Bone marrow aspirate smear. Cell of interest centered in the field.
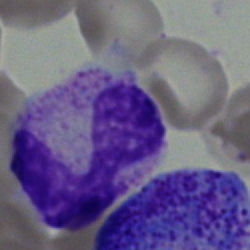

Specimen: bone marrow smear.
Cell: metamyelocyte.
Lineage: myeloid.